Bone marrow aspirate smear: 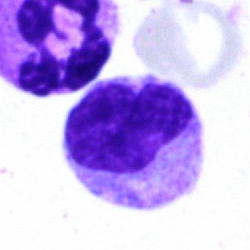 This is a metamyelocyte.